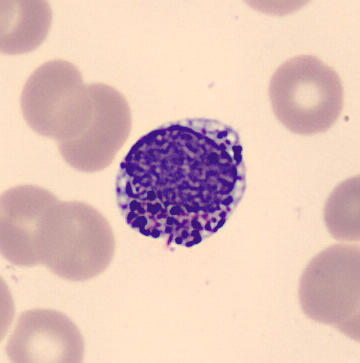Morphology consistent with a basophil. Imaged on a CellaVision DM96 analyser; May Grünwald-Giemsa stain; peripheral blood smear.